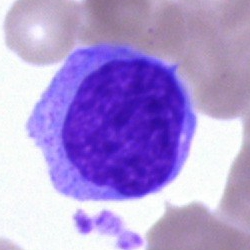 A blast on a bone marrow smear.